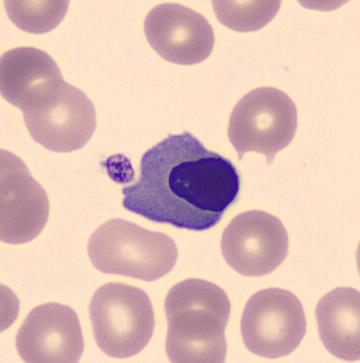
Peripheral blood smear · CellaVision DM96 digital cell image. Q: Which cell type is shown here?
A: It is a nucleated red blood cell.